Bone marrow smear; May-Grünwald-Giemsa/Pappenheim stain: 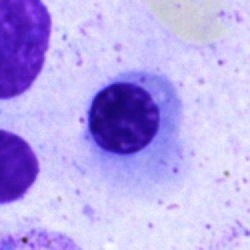A nucleated red blood cell.